Cropped around one cell · bone marrow smear
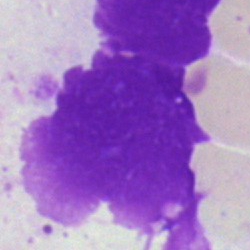Showing an artifact.